250×250 px; cell of interest centered in the field; bone marrow smear — 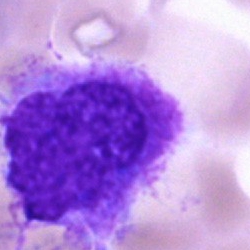 Specimen: bone marrow aspirate smear.
Cell type: artefact.